Bone marrow smear
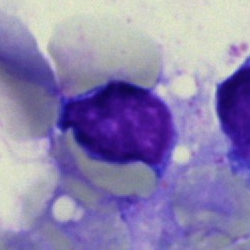

Lymphocyte.